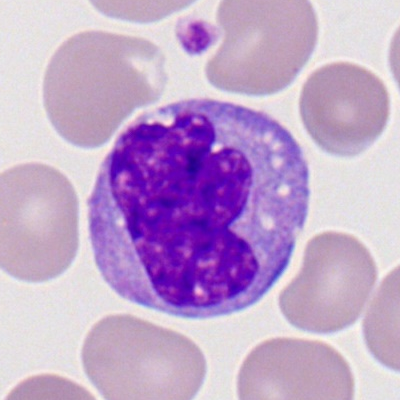The morphological class is monocyte.